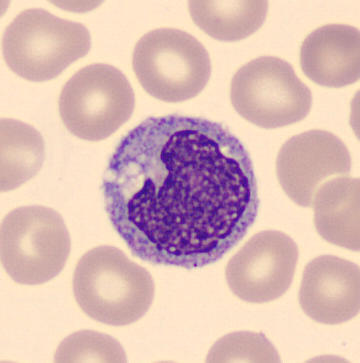
{"cell_type": "monocyte"}